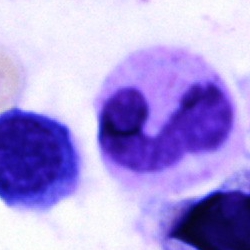

Specimen: bone marrow aspirate smear.
Cell: band neutrophil.